Bone marrow smear — 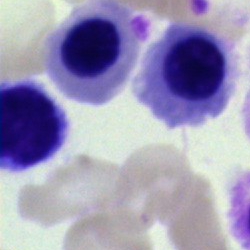 Impression — erythroblast.